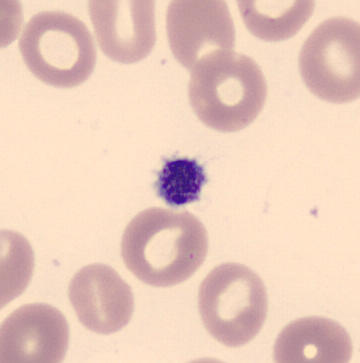

Preparation: Peripheral blood smear.
Cell type: platelet.